40× objective, oil immersion; bone marrow aspirate smear.
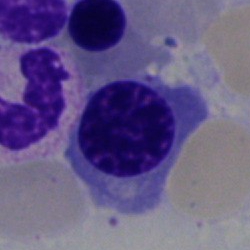 This is a nucleated red blood cell.